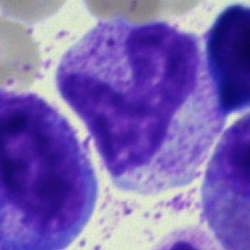

{"cell_type": "metamyelocyte", "lineage": "myeloid"}